Bone marrow smear: 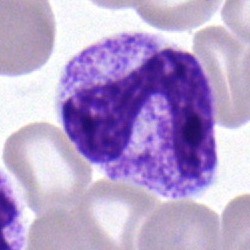
Q: What type of cell is this?
A: It is a neutrophil (band).